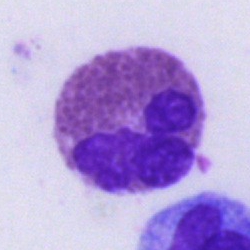

Morphological class — eosinophilic granulocyte.